Pappenheim-stained; bone marrow smear:
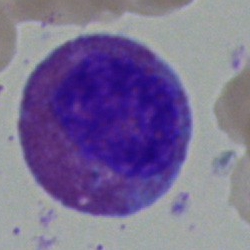
The classification is eosinophil.